Peripheral blood film — 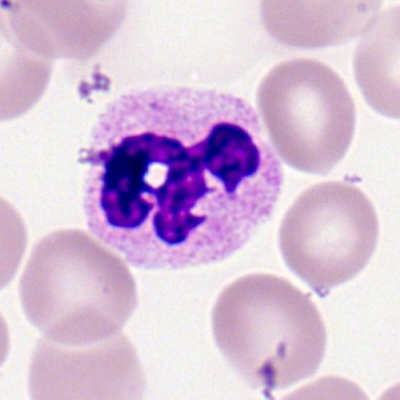 The cell shown is a polymorphonuclear neutrophil.